Bone marrow aspirate smear
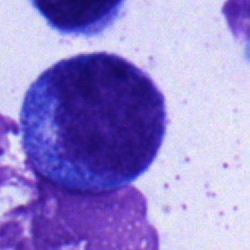 This is a promyelocyte.